Image size 360×363 · peripheral blood film:
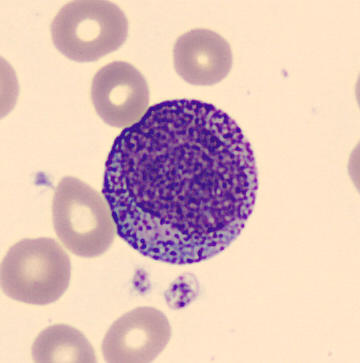 Progranulocyte.